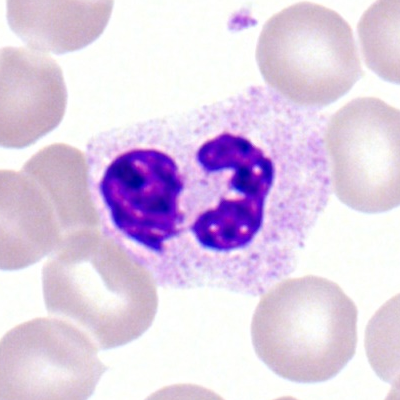

The morphological class is segmented neutrophil.